Bone marrow aspirate smear.
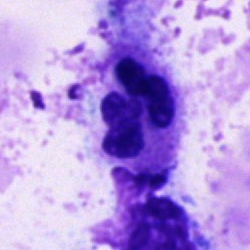
An artifact.